Bone marrow aspirate smear. 40× oil immersion: 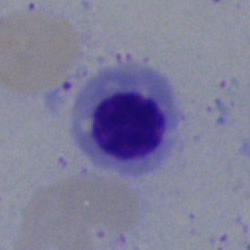
Specimen: bone marrow aspirate smear.
Cell: nucleated red cell.